Peripheral blood smear. Romanowsky-stained: 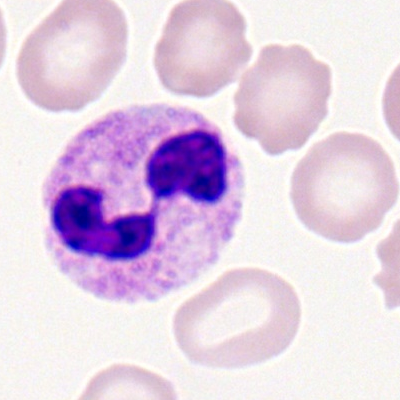

Specimen: peripheral blood smear.
Classification: polymorphonuclear neutrophil.
Lineage: myeloid.